Bone marrow aspirate smear · cropped around one cell · MGG-stained.
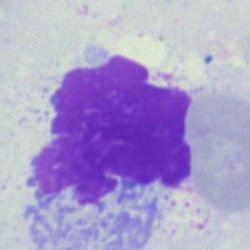Q: What is shown here?
A: This is an artifact.